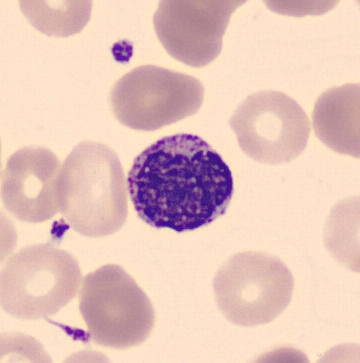

Acquisition: Peripheral blood smear; cell of interest centered in the field; CellaVision DM96 digital cell image.
{"cell_type": "metamyelocyte"}